Bone marrow smear; image size 250×250 — 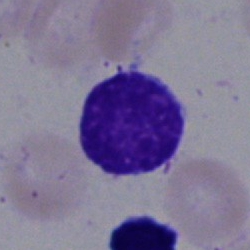
Morphology — lymphocyte.